Bone marrow smear; Pappenheim-stained; image size 250×250
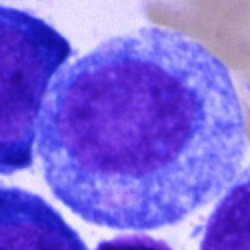 Cell type = progranulocyte.